250×250 px; bone marrow aspirate smear:
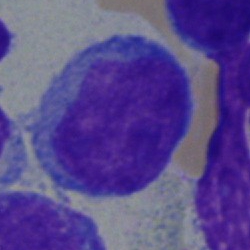 Morphology → blast cell.